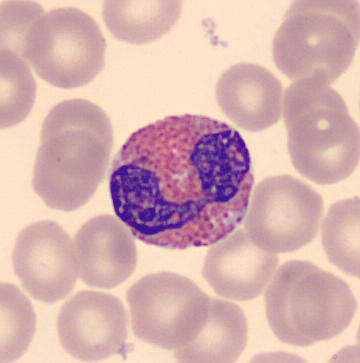
Showing an eosinophil. Acquisition: Peripheral blood film.